Peripheral blood film: 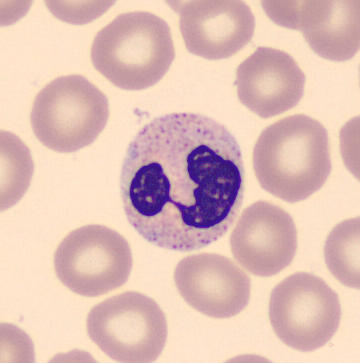

The cell is segmented neutrophil.